Bone marrow smear · 250×250
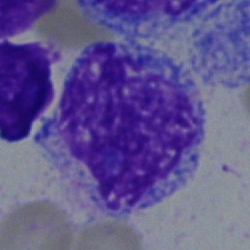
This is a blast cell.